MGG-stained. Bone marrow smear: 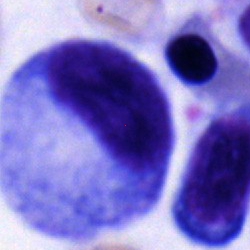Q: Identify the cell.
A: Progranulocyte.